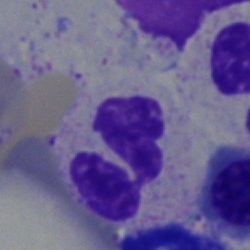

Cell at the center identified as a neutrophil (segmented).